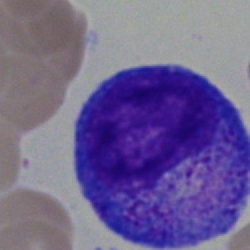 Q: What type of cell is this?
A: Progranulocyte.